Bone marrow aspirate smear. Image size 250×250
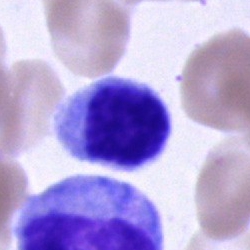Cell type = unidentifiable cell.